40× objective, oil immersion · cropped around one cell · bone marrow aspirate smear:
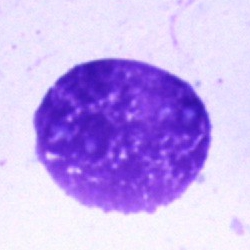Showing an artefact.